Single-cell crop · peripheral blood smear.
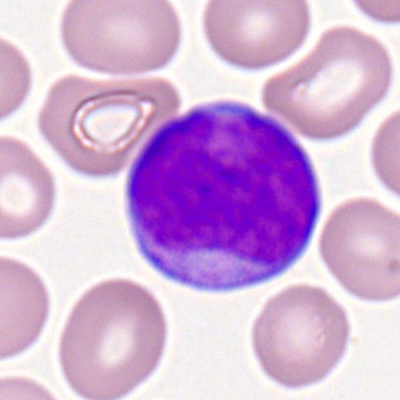 Morphology → myeloid blast.